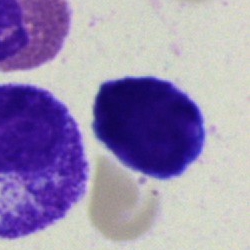 Impression — lymphocyte.